Bone marrow smear.
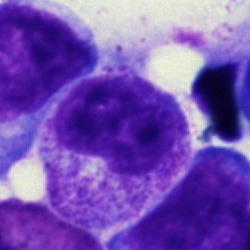

Q: What is the morphological classification of this cell?
A: Metamyelocyte.